40× oil immersion; bone marrow smear; May-Grünwald-Giemsa/Pappenheim stain:
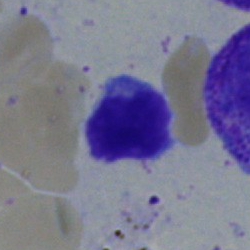
{"cell_type": "lymphocyte", "lineage": "lymphoid"}